Romanowsky-stained. Peripheral blood smear — 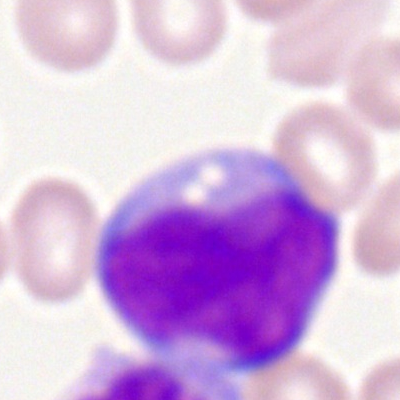Morphology → myeloblast.